Bone marrow smear — 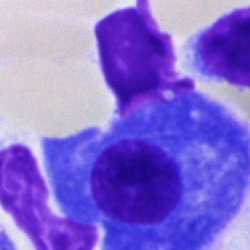 {"cell_type": "plasmacyte"}